Cropped around one cell. Bone marrow smear:
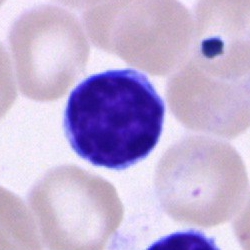

Cell type — lymphocyte.